40× oil immersion. Single-cell crop. Bone marrow smear: 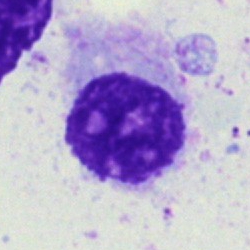
Q: What is shown here?
A: Artifact.